Bone marrow smear
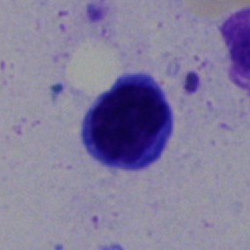 A lymphocyte.